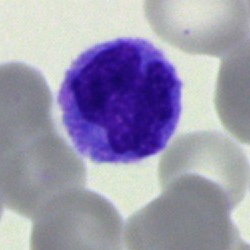 {"cell_type": "monocyte"}